360×363; peripheral blood smear
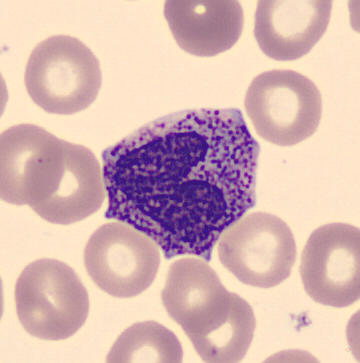The cell shown is a metamyelocyte.